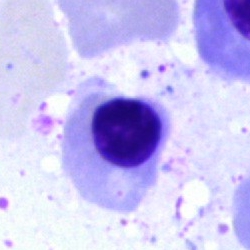

Cell: nucleated red cell.